Bone marrow smear. MGG-stained — 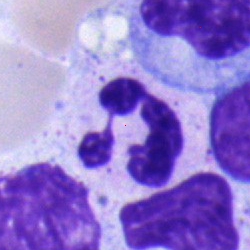
This is a segmented neutrophil.